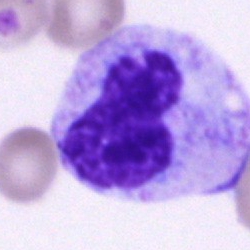Morphology → metamyelocyte.